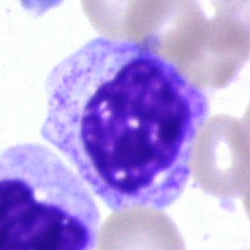Morphological class = myelocyte.